Bone marrow smear — 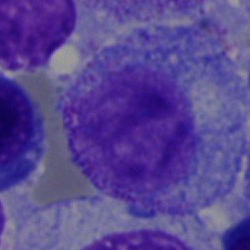Morphological class = promyelocyte.